Bone marrow aspirate smear.
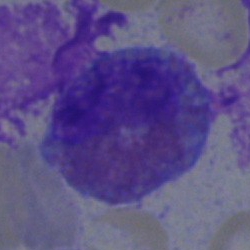 An eosinophil.